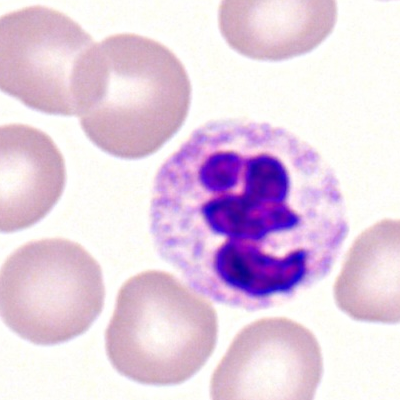 Cell = segmented neutrophil.